Bone marrow smear:
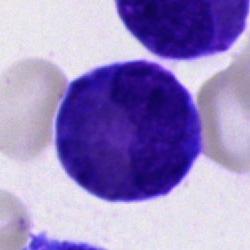Impression → eosinophil.